40× oil immersion · bone marrow smear — 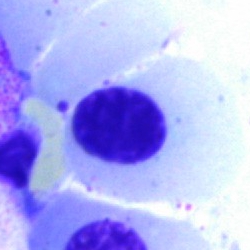 Nucleated red cell.